250×250; 40× objective, oil immersion; bone marrow aspirate smear
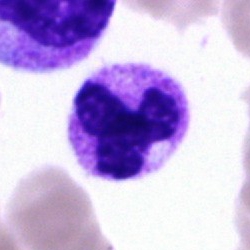Q: What cell is this?
A: This is a polymorphonuclear neutrophil.